Bone marrow smear; field centered on one cell; brightfield, 40× oil-immersion objective: 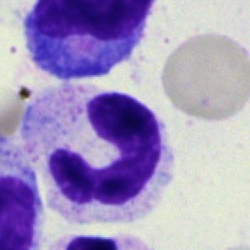Morphology → band neutrophil.